Bone marrow smear · 40× oil immersion · cell of interest centered in the field: 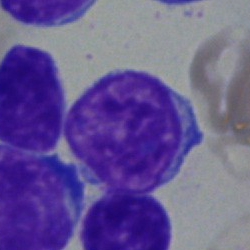 Showing a lymphocyte.